Bone marrow aspirate smear — 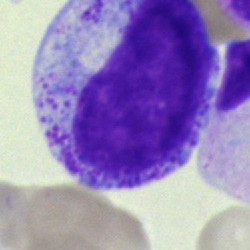
Classification = promyelocyte.